Bone marrow aspirate smear
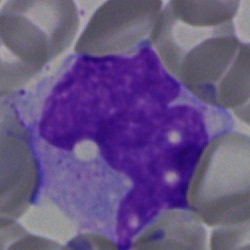

Cell at the center identified as a monocyte.